Bone marrow smear — 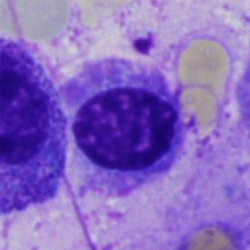Cell type: plasmacyte.